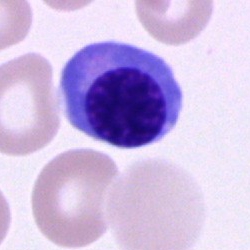 Showing a nucleated red blood cell.